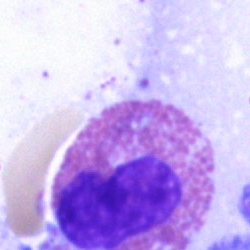

Classification = eosinophil.